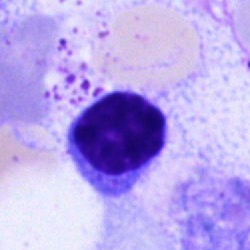 Bone marrow aspirate smear, cell at the center — lymphocyte.